Bone marrow smear.
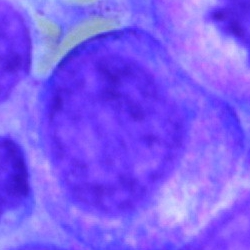

Classification: metamyelocyte.